May-Grünwald-Giemsa/Pappenheim stain. Bone marrow aspirate smear.
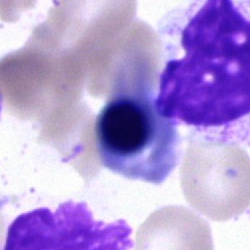 Specimen: bone marrow aspirate smear.
Classification: normoblast.